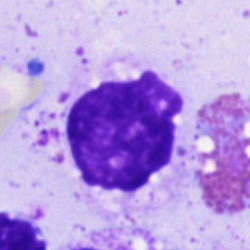
Bone marrow aspirate smear, cell at the center — artifact.